Bone marrow smear: 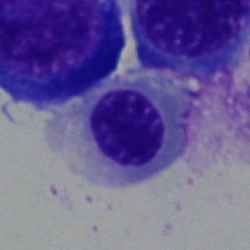

{"cell_type": "nucleated red blood cell"}